Peripheral blood smear:
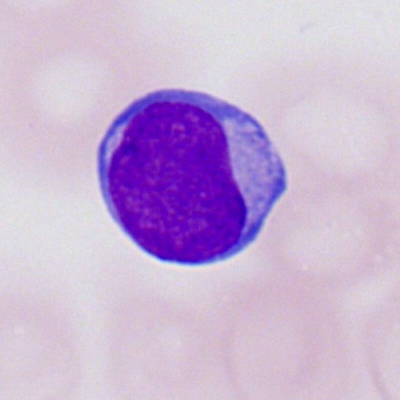

Morphological class — myeloblast.